Bone marrow smear; 250×250 — 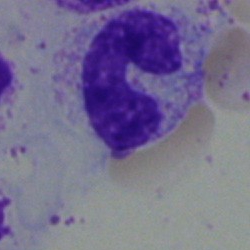
A neutrophil (band).